Bone marrow aspirate smear
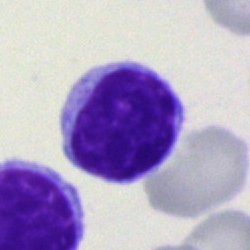 This is a lymphocyte.